Bone marrow aspirate smear: 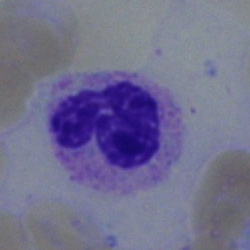

Impression — polymorphonuclear neutrophil.